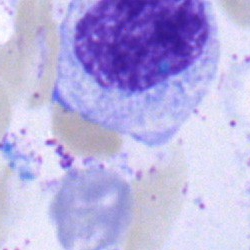
Showing a myelocyte.